Bone marrow smear — 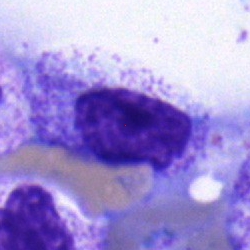
Showing a myelocyte.